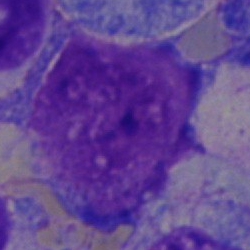
Bone marrow aspirate smear, cell at the center — blast.